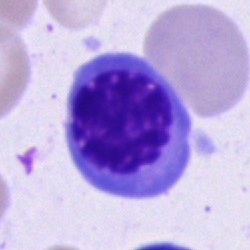
{"cell_type": "normoblast"}